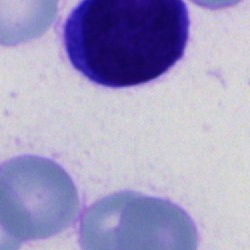
Morphology consistent with an unidentifiable cell.